Cell of interest centered in the field; bone marrow smear; May-Grünwald-Giemsa/Pappenheim stain: 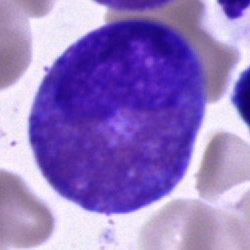 The cell shown is an eosinophil.